Bone marrow aspirate smear: 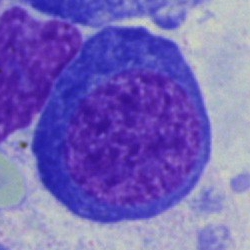
Morphology consistent with a nucleated red cell.